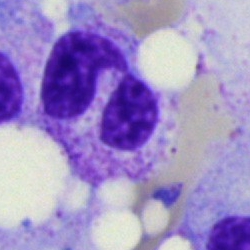Neutrophil (segmented).